Bone marrow smear:
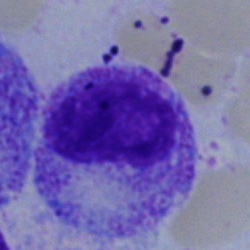

Specimen: bone marrow aspirate smear.
Classification: myelocyte.